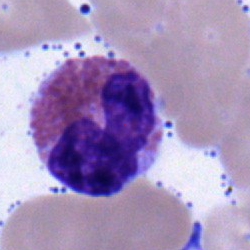

Morphological class = eosinophil.